Bone marrow smear · May-Grünwald-Giemsa/Pappenheim stain: 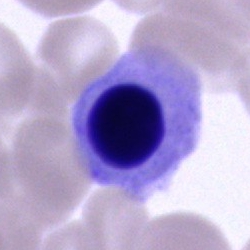 {"cell_type": "nucleated red blood cell", "lineage": "erythroid"}